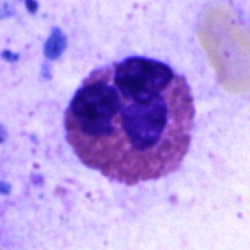

Single-cell crop from a bone marrow smear: eosinophilic granulocyte.